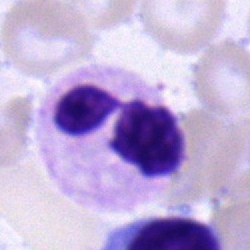 Cell at the center identified as a polymorphonuclear neutrophil.